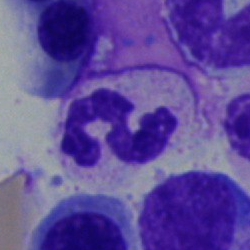 Classification = neutrophil (segmented).